Bone marrow aspirate smear; 250×250 px; May-Grünwald-Giemsa/Pappenheim stain
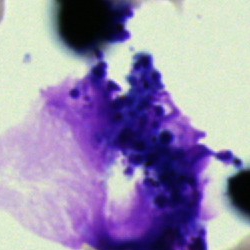Cell at the center identified as an artifact.